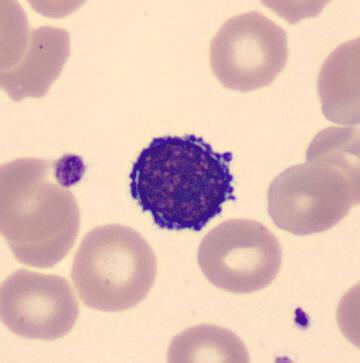Morphology → lymphocyte.
Acquisition: Image size 360×363. Peripheral blood smear.